250 by 250 pixels. Bone marrow smear.
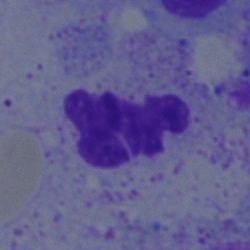Q: What type of cell is this?
A: Segmented neutrophil.